Bone marrow smear
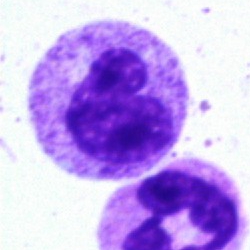A band-form neutrophil.